Cropped around one cell · bone marrow smear: 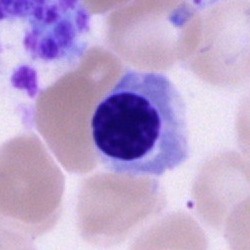
Q: Which cell type is shown here?
A: Nucleated red cell.